40× objective, oil immersion · bone marrow aspirate smear
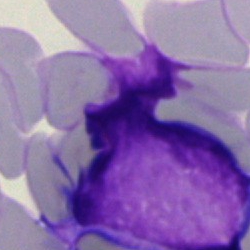The classification is blast.